Bone marrow smear
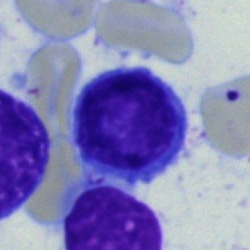
Classification — lymphocyte.